Bone marrow smear. May-Grünwald-Giemsa/Pappenheim stain
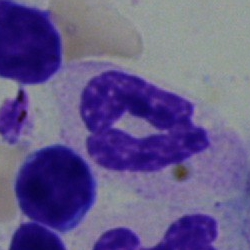
Showing a segmented neutrophil.